Bone marrow aspirate smear · brightfield microscopy, 40× oil immersion
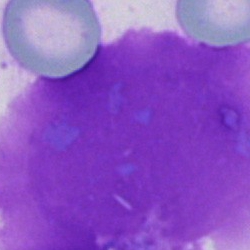

This is an artifact.